Bone marrow smear.
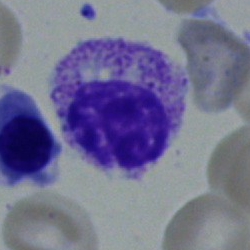
Showing a myelocyte.